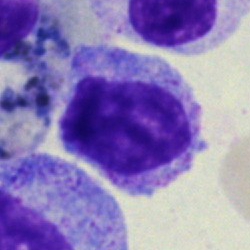

Showing a myelocyte.